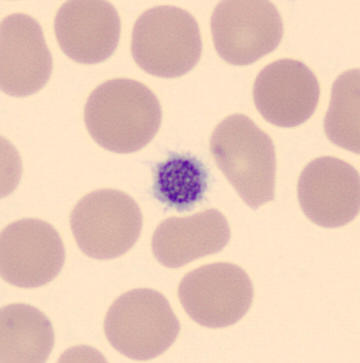
Morphological class = thrombocyte.

Image: Peripheral blood smear.